Bone marrow smear. Brightfield microscopy, 40× oil immersion
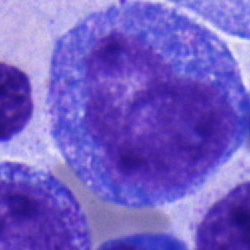

This is a progranulocyte.